Bone marrow aspirate smear; 250×250 px; Pappenheim-stained:
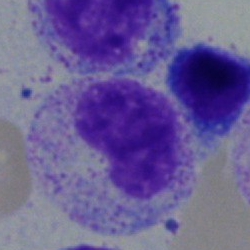 A metamyelocyte.